Bone marrow aspirate smear · brightfield microscopy, 40× oil immersion:
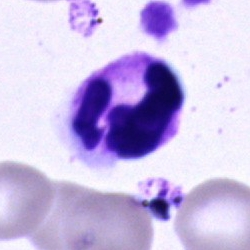
Specimen: bone marrow smear.
Cell type: polymorphonuclear neutrophil.
Lineage: myeloid.